Bone marrow aspirate smear — 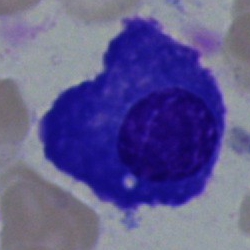
This is a plasma cell.